Bone marrow aspirate smear. Cell of interest centered in the field. Brightfield, 40× oil-immersion objective.
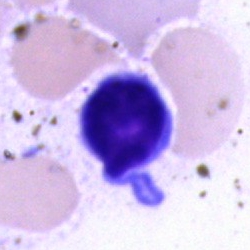 Specimen: bone marrow aspirate smear.
Classification: lymphocyte.
Lineage: lymphoid.